Pappenheim-stained; bone marrow smear; cropped around one cell: 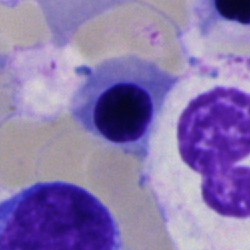
The cell type is normoblast.